Bone marrow aspirate smear — 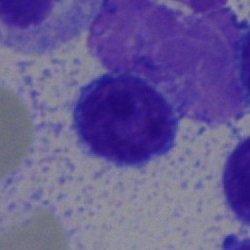

Q: What cell is this?
A: A lymphocyte.